Single-cell crop · bone marrow aspirate smear
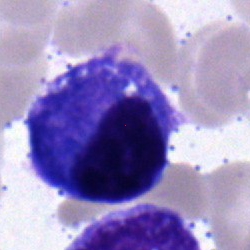
Q: Identify the cell.
A: This is a plasmacyte.